Bone marrow aspirate smear.
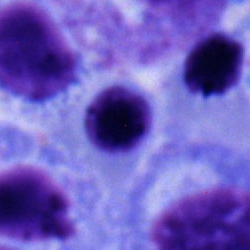 Q: What type of cell is this?
A: It is a nucleated red blood cell.